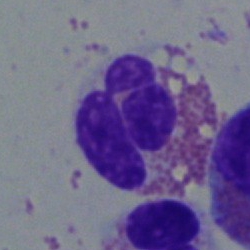

The cell type is eosinophil.